Bone marrow aspirate smear — 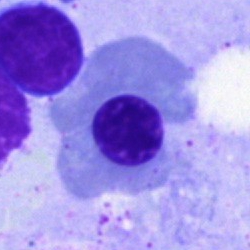
Showing a normoblast.